Bone marrow smear: 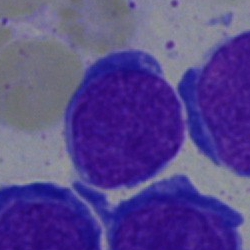
The cell is blast.